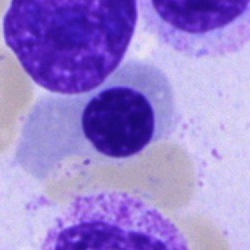Q: What is the morphological classification of this cell?
A: Nucleated red blood cell.